Peripheral blood film — 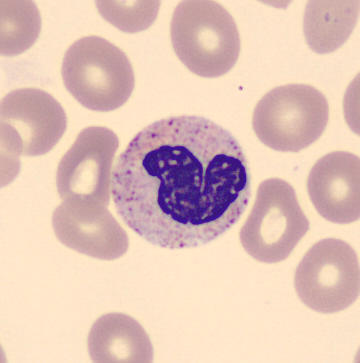 Morphology — stab cell.